Image size 250×250. Cropped around one cell. Bone marrow smear — 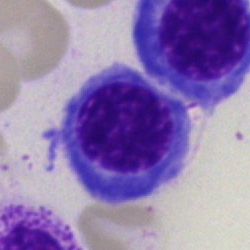A nucleated red cell.